250×250 px. 40× objective, oil immersion. Bone marrow smear — 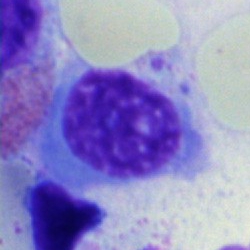Specimen: bone marrow aspirate smear.
Classification: artefact.